Bone marrow smear — 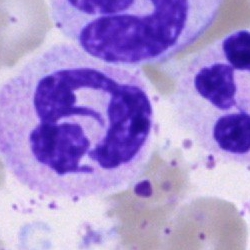Showing a neutrophil (segmented).